Single-cell crop · brightfield microscopy, 40× oil immersion · bone marrow aspirate smear
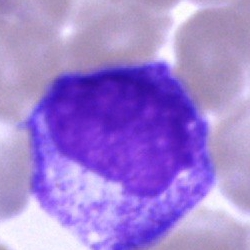Cell type = myelocyte.